Bone marrow smear · May-Grünwald-Giemsa/Pappenheim stain · 40× oil immersion:
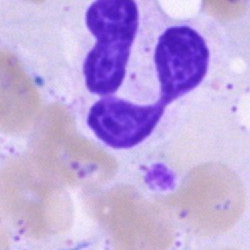
The cell is polymorphonuclear neutrophil.